Bone marrow smear
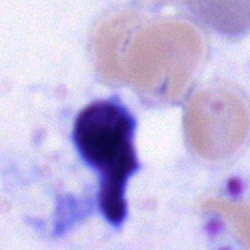The cell shown is a lymphocyte.